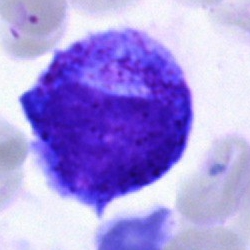
Q: Which cell type is shown here?
A: It is a promyelocyte.